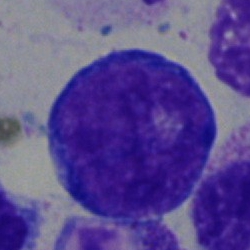Impression — pronormoblast.